Bone marrow aspirate smear.
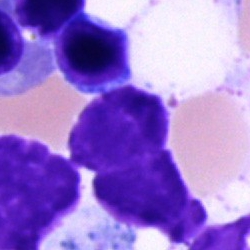 {"cell_type": "artifact"}